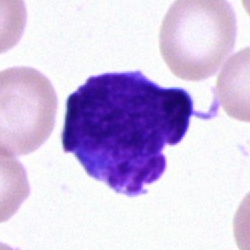Impression — artifact.